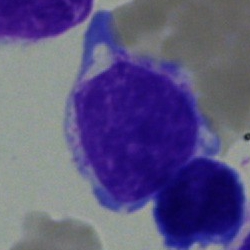 Q: Which cell type is shown here?
A: This is a blast.